Bone marrow smear — 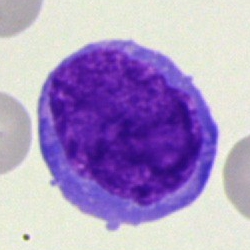

Showing a blast.